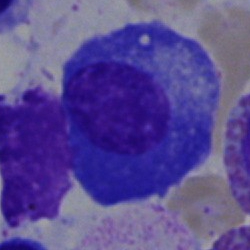
Classification: plasma cell.